Bone marrow aspirate smear — 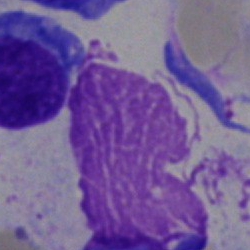
The cell is artifact.